Bone marrow aspirate smear; 250 by 250 pixels; May-Grünwald-Giemsa stain.
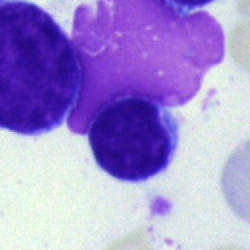Cell at the center identified as an artifact.